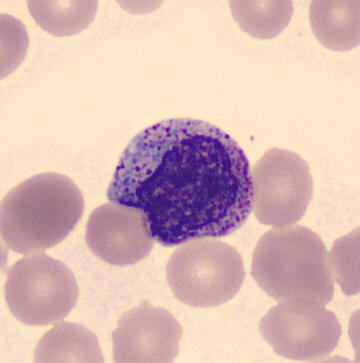 Preparation: Peripheral blood smear.

Impression → myelocyte.